Bone marrow smear — 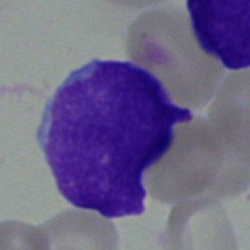This is a blast cell.